Bone marrow aspirate smear:
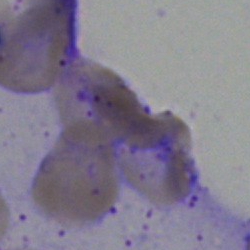
Morphological class = artefact.